Image size 250×250. Bone marrow aspirate smear
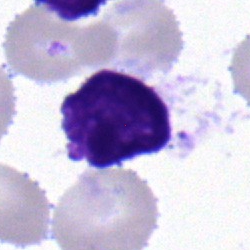 The cell shown is a lymphocyte.